40× oil immersion; bone marrow aspirate smear — 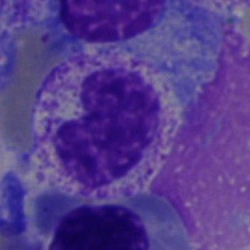Morphology consistent with a metamyelocyte.